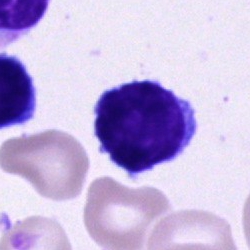
Q: Which cell type is shown here?
A: Lymphocyte.